MGG-stained · bone marrow aspirate smear:
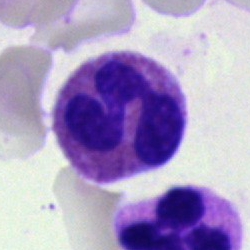The cell shown is an eosinophil.